Bone marrow smear. Image size 250×250. 40× oil immersion: 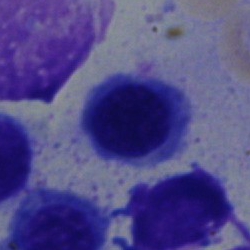Q: Which cell type is shown here?
A: An erythroblast.